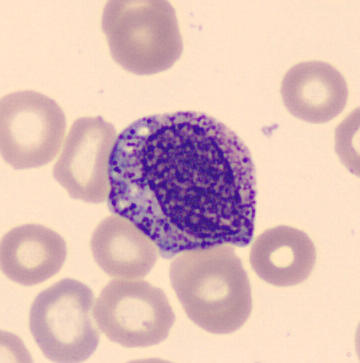 Cell at the center identified as a myelocyte. Image: May Grünwald-Giemsa stain; image size 360×363; peripheral blood film.